Bone marrow smear · 40× objective, oil immersion · 250×250: 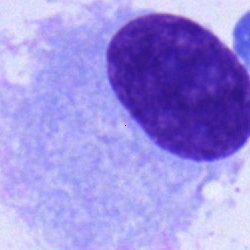

The cell type is plasma cell.